Bone marrow smear — 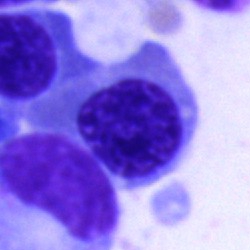
Specimen: bone marrow smear.
Cell: nucleated red blood cell.
Lineage: erythroid.